250×250 px · single-cell crop · bone marrow smear.
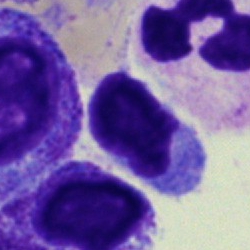This is a lymphocyte.